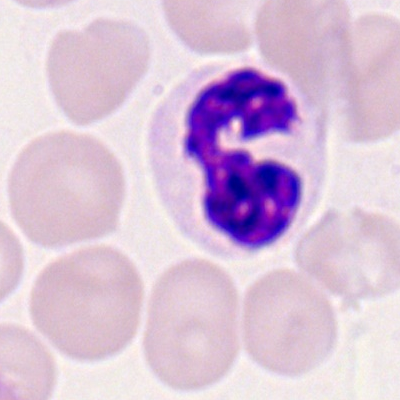Q: Which cell type is shown here?
A: It is a polymorphonuclear neutrophil.